Peripheral blood film — 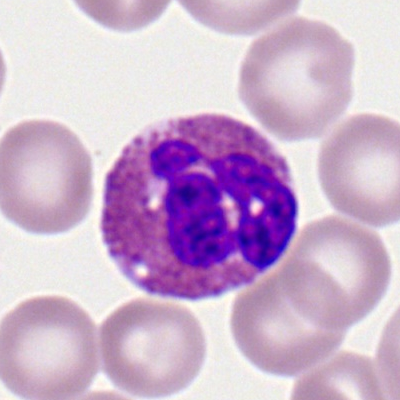
Q: What type of cell is this?
A: Eosinophilic granulocyte.